Bone marrow aspirate smear; 250×250 px.
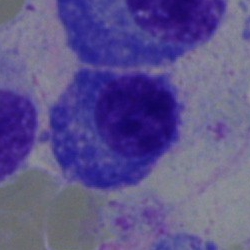
Cell type — plasmacyte.